Bone marrow aspirate smear — 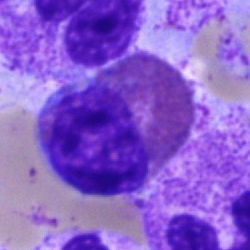 Specimen: bone marrow aspirate smear.
Morphological class: eosinophilic granulocyte.